Bone marrow aspirate smear — 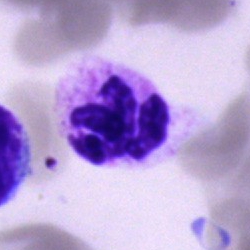 Q: Which cell type is shown here?
A: Polymorphonuclear neutrophil.